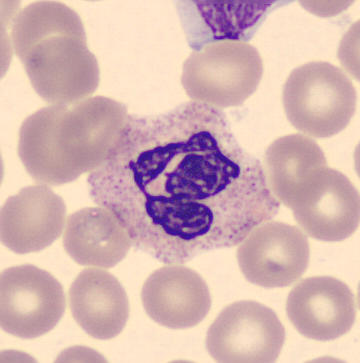 {"cell_type": "segmented neutrophil", "lineage": "myeloid"} Image: May Grünwald-Giemsa stain; peripheral blood smear; imaged on a CellaVision DM96 analyser.